Image size 250×250. Bone marrow smear: 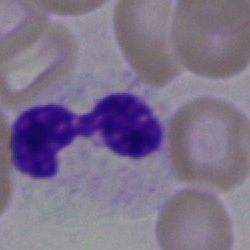Specimen: bone marrow smear.
Cell type: polymorphonuclear neutrophil.
Lineage: myeloid.